Bone marrow aspirate smear:
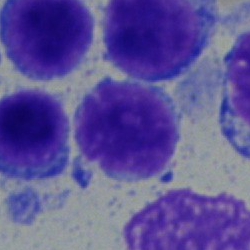
Morphology consistent with a lymphocyte.